Bone marrow aspirate smear. Pappenheim-stained.
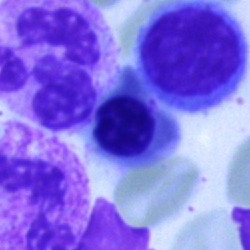Classification = nucleated red cell.